Bone marrow smear. 40× oil immersion:
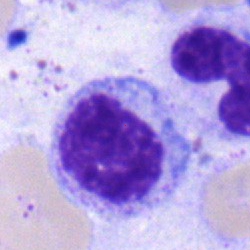
Cell at the center identified as a myelocyte.